Bone marrow smear: 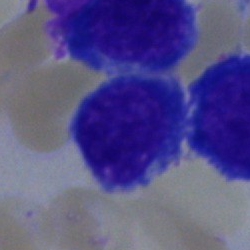
Cell type: nucleated red blood cell.